250×250. Bone marrow aspirate smear — 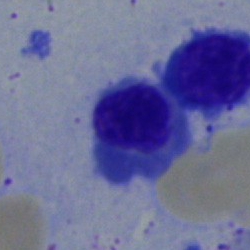
Q: What is the morphological classification of this cell?
A: Normoblast.